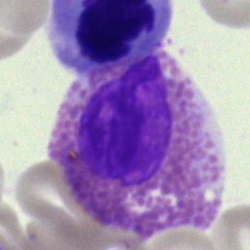
{"cell_type": "eosinophil", "lineage": "myeloid"}